Peripheral blood film: 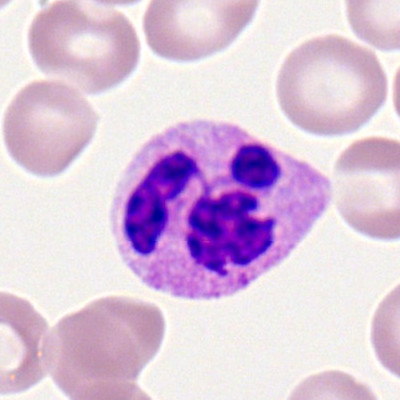

This is a polymorphonuclear neutrophil.